Bone marrow aspirate smear. 40× oil immersion. Cropped around one cell: 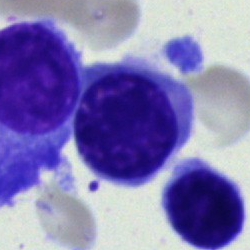Lymphocyte.